Bone marrow smear · image size 250×250:
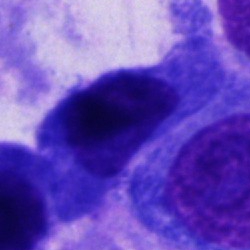 {"cell_type": "cell not matching the other categories"}